MGG-stained · bone marrow smear
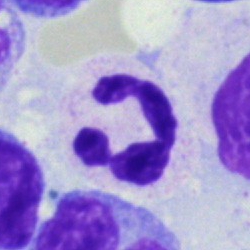
The cell is neutrophil (segmented).